Bone marrow aspirate smear; 40× objective, oil immersion; Pappenheim-stained:
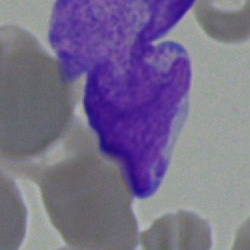Morphological class — blast.